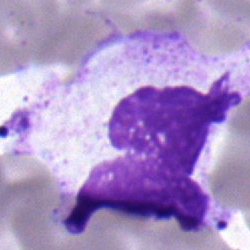The morphological class is polymorphonuclear neutrophil.